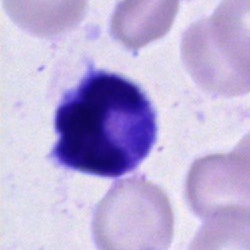

Bone marrow smear showing an unidentifiable cell.